Bone marrow smear. 40× oil immersion:
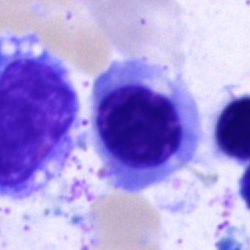 Q: Which cell type is shown here?
A: Nucleated red blood cell.